Bone marrow aspirate smear.
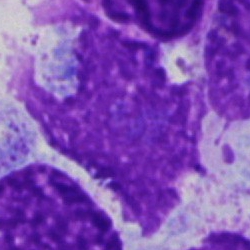

Artefact.